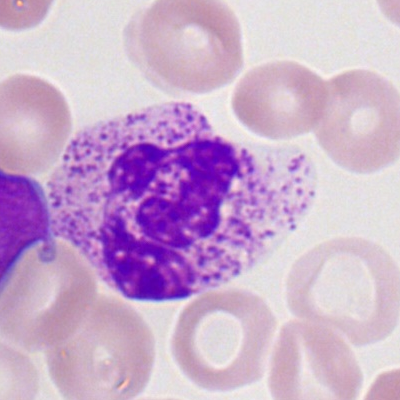

Showing a neutrophil (segmented).